Bone marrow smear:
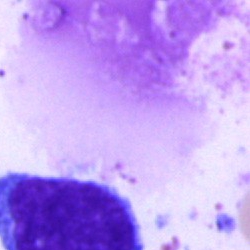Specimen: bone marrow aspirate smear.
Cell: artefact.